Bone marrow aspirate smear — 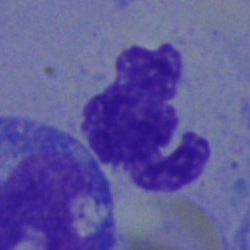Classification: polymorphonuclear neutrophil.